Bone marrow aspirate smear
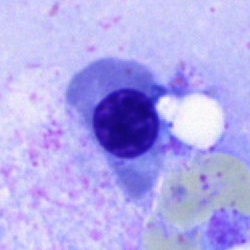 Q: What cell is this?
A: This is an erythroblast.